Field centered on one cell. Bone marrow smear
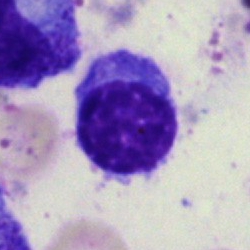Q: What is shown here?
A: It is a lymphocyte.